Single-cell crop; Pappenheim-stained; bone marrow smear
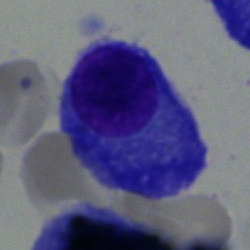

{"cell_type": "plasma cell", "lineage": "lymphoid"}